Peripheral blood smear · cell of interest centered in the field: 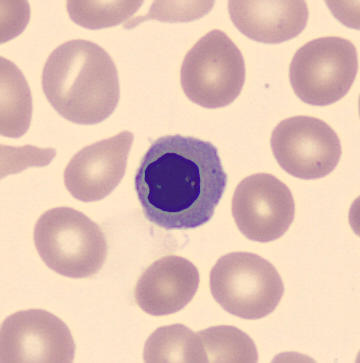 Impression → nucleated red blood cell.